400 by 400 pixels · Romanowsky-type stain · peripheral blood film — 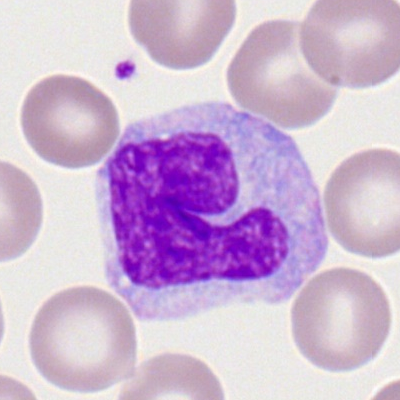

Q: What cell is this?
A: This is a monocyte.